Bone marrow aspirate smear:
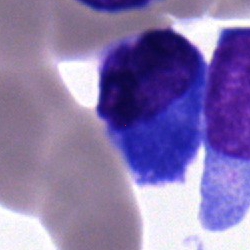The cell is plasmacyte.